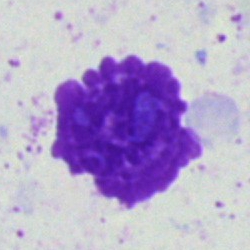

Specimen: bone marrow aspirate smear.
Cell: artefact.